Bone marrow smear: 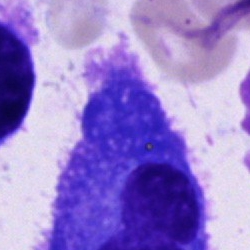Morphological class — plasma cell.